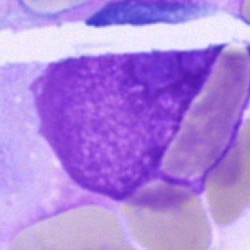An artefact.